Peripheral blood film: 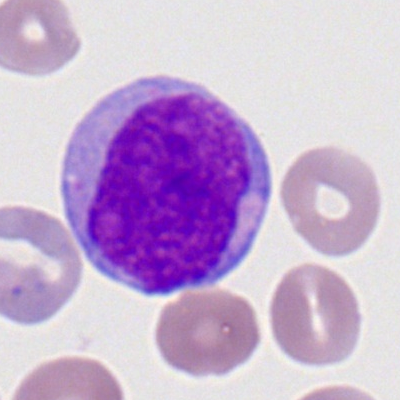

Specimen: peripheral blood smear.
Cell type: myeloblast.
Lineage: myeloid.